Bone marrow smear — 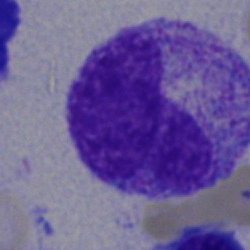 Specimen: bone marrow smear.
Cell: metamyelocyte.